Bone marrow smear · cell of interest centered in the field — 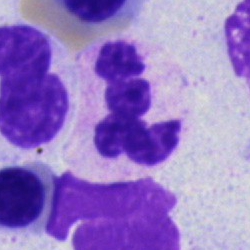 Showing a segmented neutrophil.